Bone marrow aspirate smear.
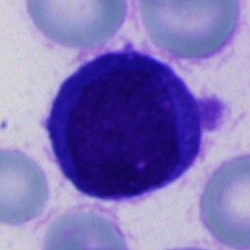 Classification: unidentifiable cell.